Peripheral blood smear. Image size 400×400. M8 digital microscope (Precipoint), 100× oil immersion — 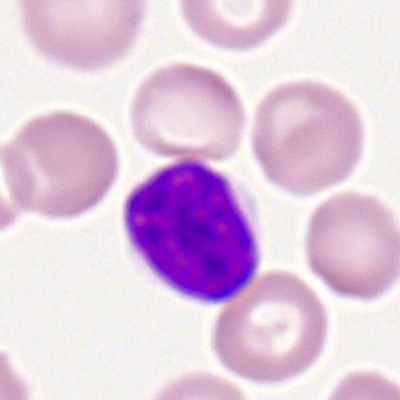 Cell type — lymphocyte.